MGG-stained. Cropped around one cell. Bone marrow aspirate smear
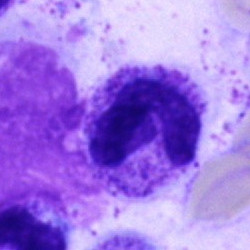
Q: What is the morphological classification of this cell?
A: This is a segmented neutrophil.